Bone marrow aspirate smear · cell of interest centered in the field: 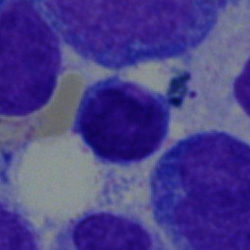A lymphocyte.